Bone marrow smear; Pappenheim-stained:
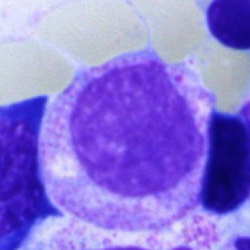
Cell type — myelocyte.